Bone marrow smear
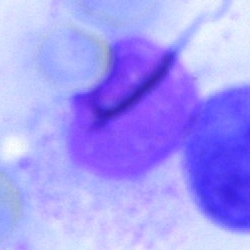

An artifact.